Bone marrow smear:
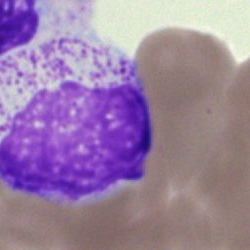

The cell shown is a myelocyte.